Bone marrow aspirate smear:
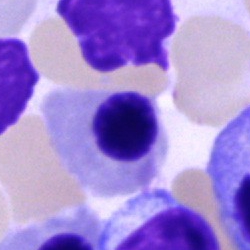

This is a normoblast.